250×250 · bone marrow smear — 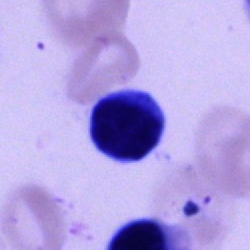

A lymphocyte.